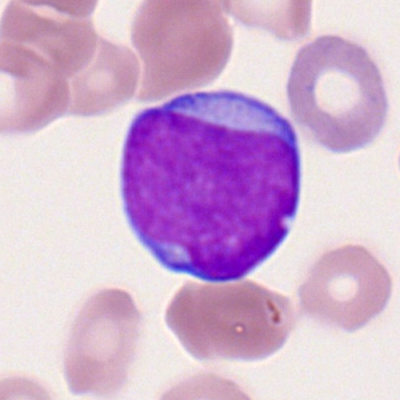 Cell = myeloid blast.